400×400 px · peripheral blood film — 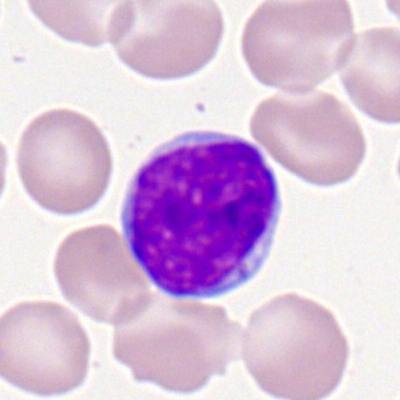Lymphocyte.